Bone marrow aspirate smear — 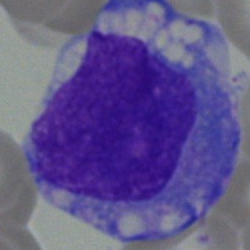 Morphological class — monocyte.